May-Grünwald-Giemsa stain; bone marrow smear; single-cell crop:
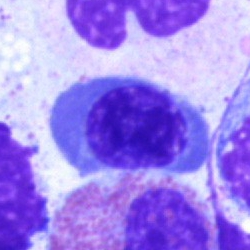

Q: Identify the cell.
A: It is a normoblast.